Bone marrow aspirate smear — 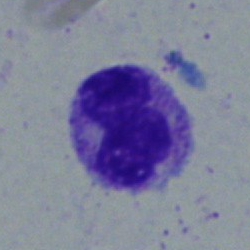

Specimen: bone marrow aspirate smear.
Morphological class: polymorphonuclear neutrophil.
Lineage: myeloid.